Bone marrow smear:
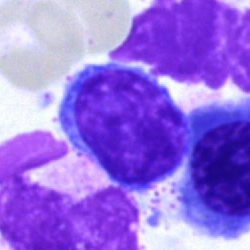
Q: What is the morphological classification of this cell?
A: A lymphocyte.